Bone marrow aspirate smear — 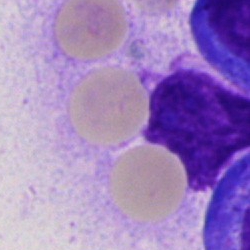Impression — artefact.